Bone marrow smear — 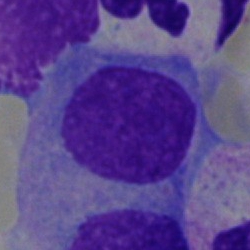Cell type = plasma cell.